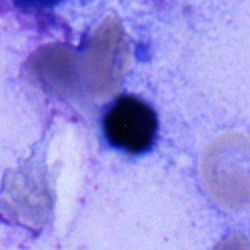
Single-cell crop from a bone marrow smear: lymphocyte.